Peripheral blood smear; Romanowsky stain.
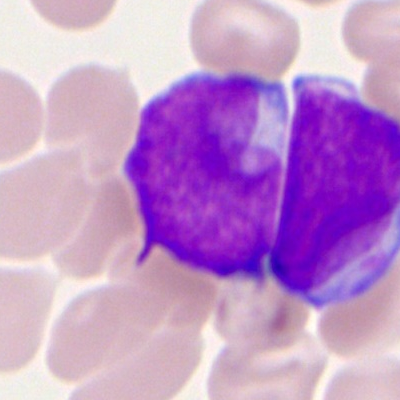

Q: What is shown here?
A: Myeloid blast.